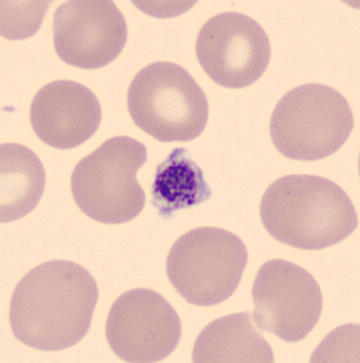

Acquisition: Peripheral blood film; MGG stain; 360×363. Morphology → platelet (thrombocyte).